Bone marrow smear
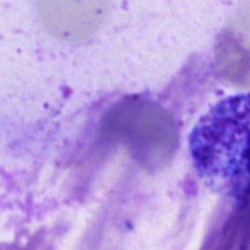

Morphology consistent with an artifact.